Bone marrow smear; 250×250 — 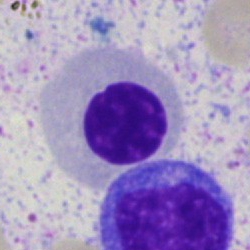

Morphology consistent with a nucleated red cell.